Peripheral blood smear — 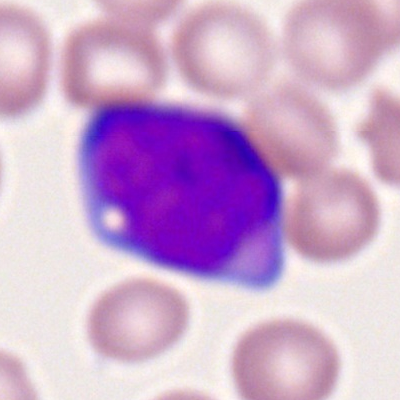
Impression → myeloblast.